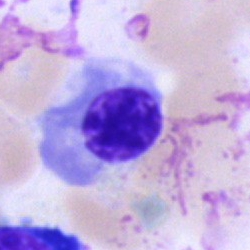Nucleated red cell.